Bone marrow aspirate smear — 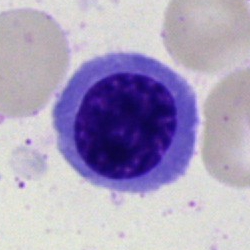Q: Which cell type is shown here?
A: It is a nucleated red blood cell.